Bone marrow smear · cell of interest centered in the field · brightfield, 40× oil-immersion objective.
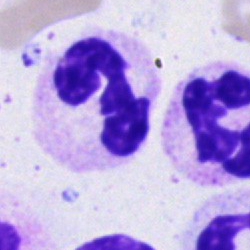
Morphological class — segmented neutrophil.